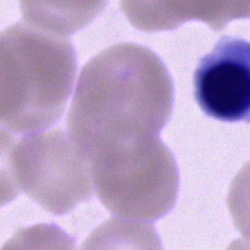 {"cell_type": "erythroblast", "lineage": "erythroid"}